Bone marrow aspirate smear: 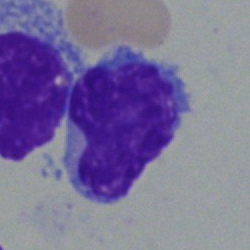

The cell shown is a lymphocyte.